Bone marrow smear
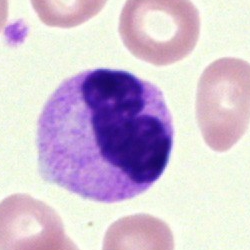The cell shown is a polymorphonuclear neutrophil.